MGG-stained. Bone marrow aspirate smear. 250 by 250 pixels.
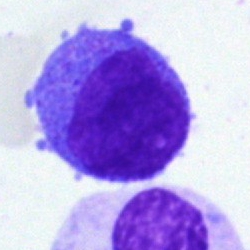The cell type is blast cell.